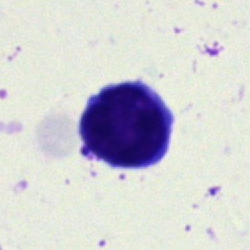
Morphological class: lymphocyte.